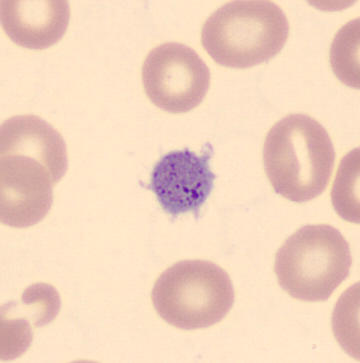 Thrombocyte.
Acquisition: Peripheral blood film.